Bone marrow aspirate smear · 250×250
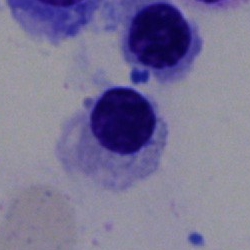
A nucleated red blood cell.